May-Grünwald-Giemsa/Pappenheim stain; cell of interest centered in the field; bone marrow aspirate smear
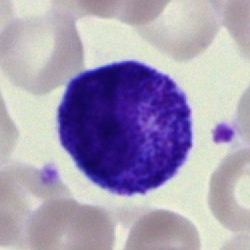 Morphology → promyelocyte.